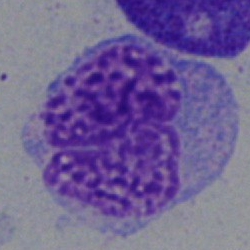

The cell is artifact.